Romanowsky-type stain · peripheral blood film:
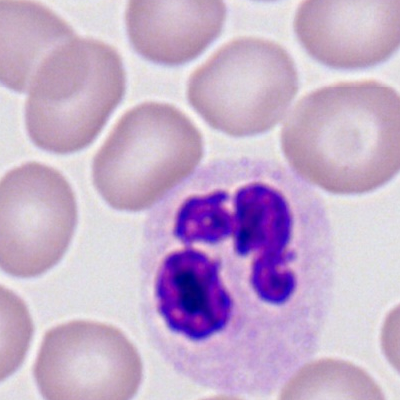
Specimen: peripheral blood film.
Cell: polymorphonuclear neutrophil.